Single-cell crop · bone marrow aspirate smear · 40× objective, oil immersion:
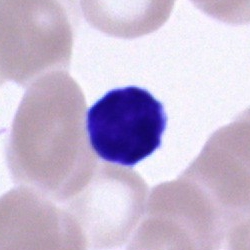 Specimen: bone marrow aspirate smear.
Cell type: lymphocyte.